Bone marrow smear.
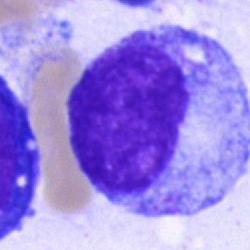Specimen: bone marrow smear.
Cell: promyelocyte.